250 by 250 pixels. Bone marrow aspirate smear
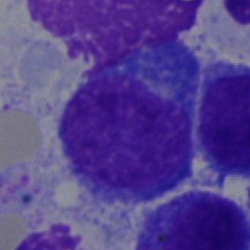
This is a lymphocyte.